Bone marrow smear:
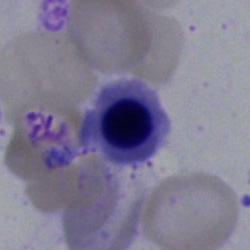Classification: nucleated red blood cell.